Bone marrow smear.
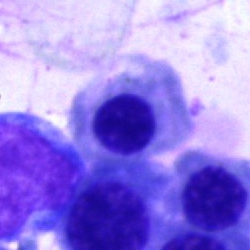 Cell: nucleated red blood cell.